Bone marrow smear: 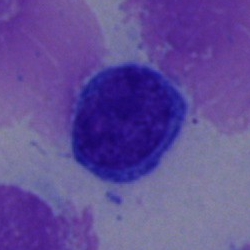
{"cell_type": "lymphocyte"}